Bone marrow aspirate smear:
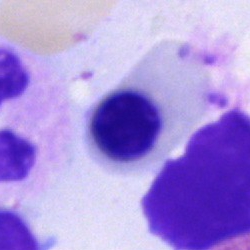Cell — erythroblast.